Peripheral blood film · 100× oil immersion, 14.14 px/µm: 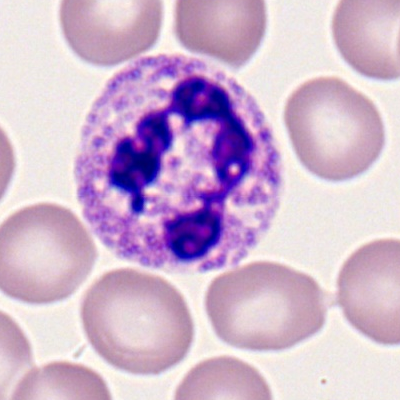Q: Which cell type is shown here?
A: It is a segmented neutrophil.